Peripheral blood film.
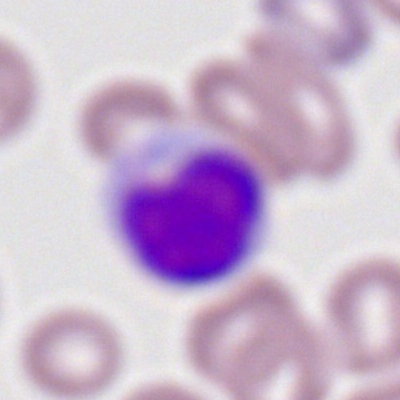
Specimen: peripheral blood smear.
Cell: lymphocyte.